Bone marrow smear
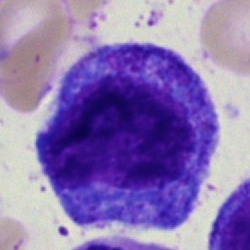 Q: What is the morphological classification of this cell?
A: Progranulocyte.